Bone marrow aspirate smear · cell of interest centered in the field — 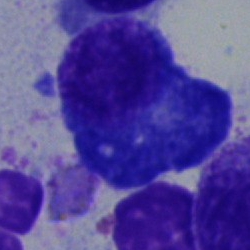Plasmacyte.